Bone marrow aspirate smear; 250×250 px.
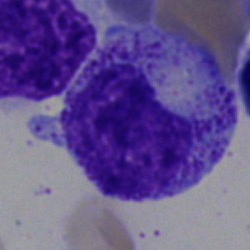
Progranulocyte.